Bone marrow aspirate smear · cropped around one cell · May-Grünwald-Giemsa/Pappenheim stain.
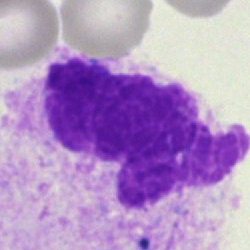

Morphology — artifact.